Peripheral blood smear · 400 by 400 pixels
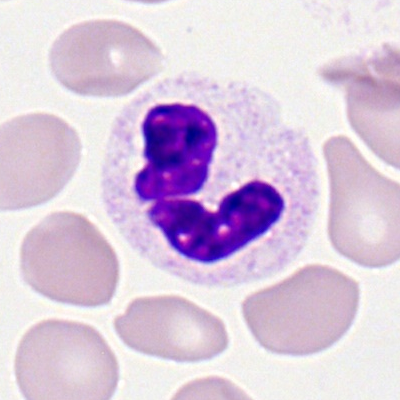

Cell — polymorphonuclear neutrophil.